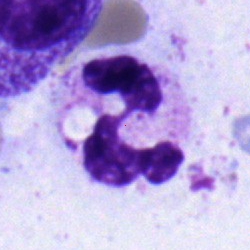

The cell shown is a neutrophil (segmented).